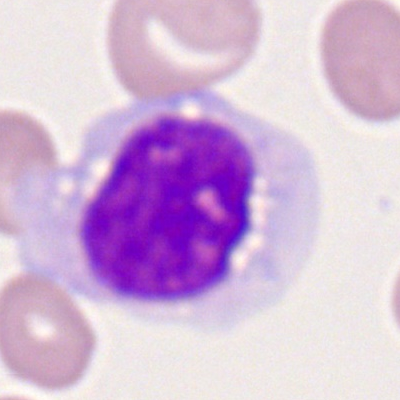The morphological class is monocyte.